Bone marrow aspirate smear · brightfield microscopy, 40× oil immersion
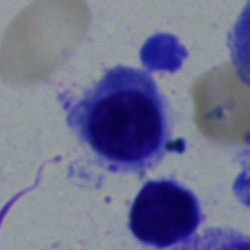

Q: What type of cell is this?
A: This is a normoblast.